250×250 px · bone marrow smear.
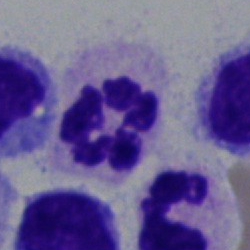
This is a polymorphonuclear neutrophil.